Bone marrow aspirate smear: 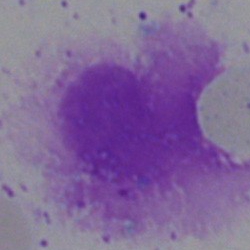

Morphological class — artefact.